Bone marrow smear. Brightfield, 40× oil-immersion objective
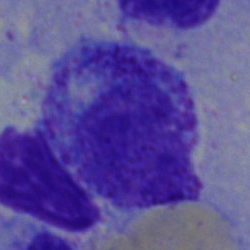The morphological class is myelocyte.